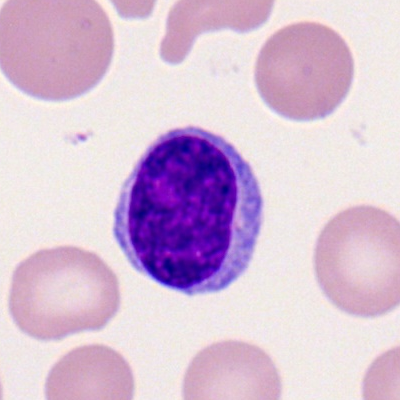 The cell type is typical lymphocyte.